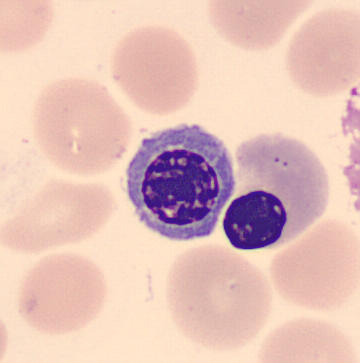Image: Peripheral blood film.
The cell is erythroblast.